Bone marrow aspirate smear. 40× oil immersion — 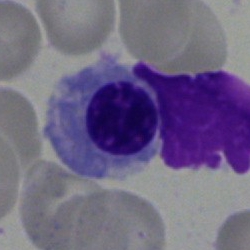
Specimen: bone marrow smear.
Cell type: nucleated red cell.
Lineage: erythroid.